Bone marrow aspirate smear; May-Grünwald-Giemsa/Pappenheim stain
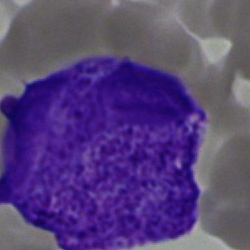
Cell type: blast.